Bone marrow aspirate smear · 250×250:
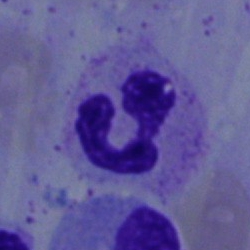 Q: What cell is this?
A: A neutrophil (band).